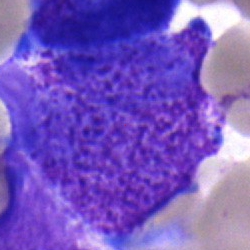
Cell type: blast.